Bone marrow smear — 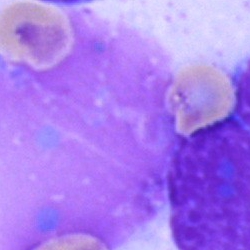The cell shown is an artefact.